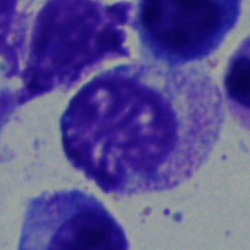Single-cell crop from a bone marrow smear: myelocyte.